Bone marrow aspirate smear; 250×250 px.
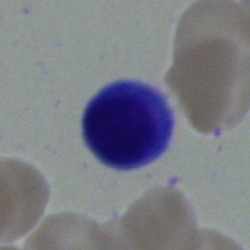Classification — lymphocyte.